Bone marrow smear · brightfield, 40× oil-immersion objective:
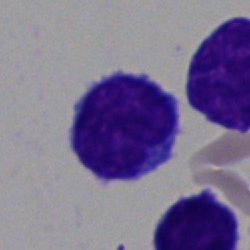

Specimen: bone marrow aspirate smear.
Morphological class: blast.